Peripheral blood smear · May-Grünwald-Giemsa-stained.
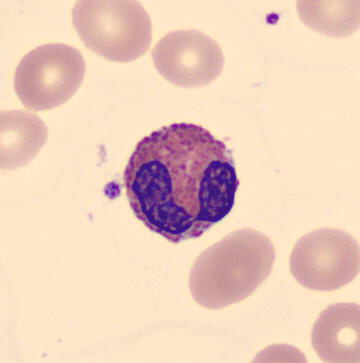 This is an eosinophilic granulocyte.